Peripheral blood film; 100× oil immersion.
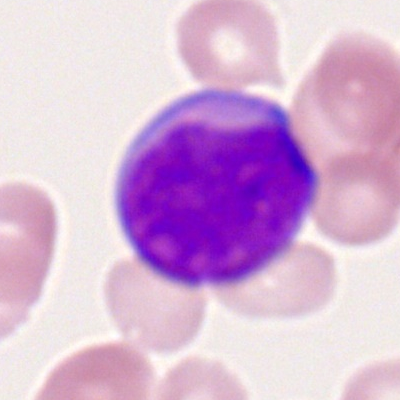
Cell: myeloblast.